Bone marrow aspirate smear: 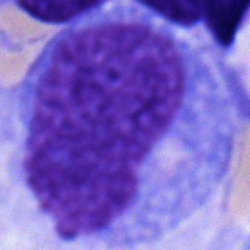 This is a progranulocyte.